360 by 363 pixels · peripheral blood smear · MGG-stained:
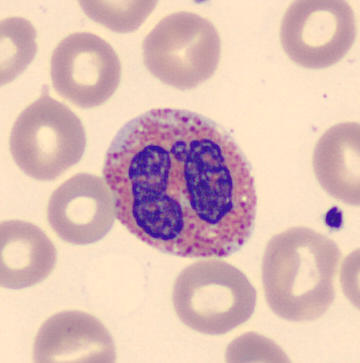Specimen: peripheral blood smear.
Classification: eosinophilic granulocyte.
Lineage: myeloid.